Peripheral blood film
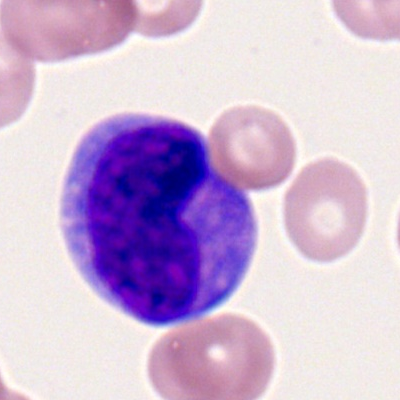

Q: What type of cell is this?
A: This is a myeloid blast.